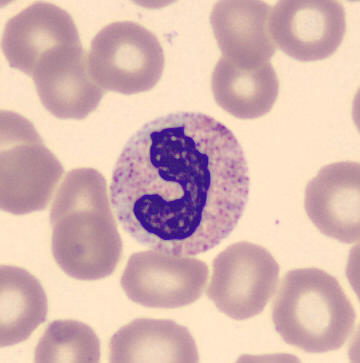 MGG stain; cropped around one cell.

Specimen: peripheral blood film.
Cell: stab cell.